Bone marrow aspirate smear; May-Grünwald-Giemsa stain.
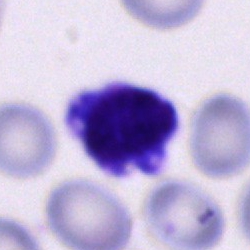Morphology — unidentifiable cell.